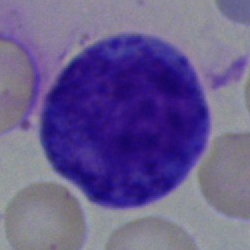
Specimen: bone marrow aspirate smear.
Cell: eosinophil with abnormal morphology.
Lineage: myeloid.